Bone marrow smear — 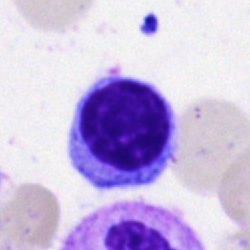

Q: Identify the cell.
A: A lymphocyte.